Bone marrow aspirate smear:
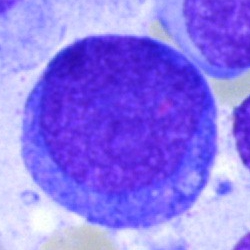The cell shown is a blast.